Bone marrow smear
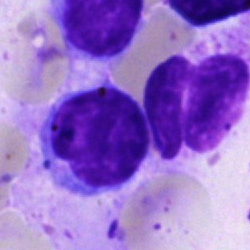

This is a lymphocyte.